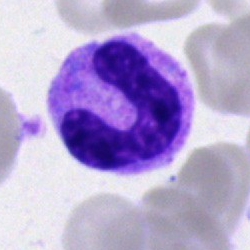
{"cell_type": "stab cell"}